Bone marrow aspirate smear
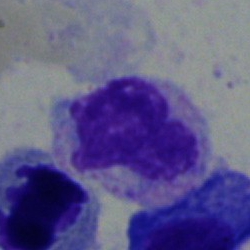

{"cell_type": "monocyte", "lineage": "myeloid"}